Bone marrow smear
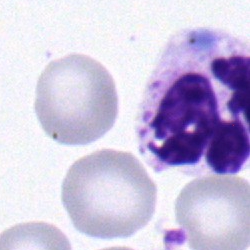 Cell at the center identified as a polymorphonuclear neutrophil.